250×250 px; bone marrow aspirate smear; 40× oil immersion
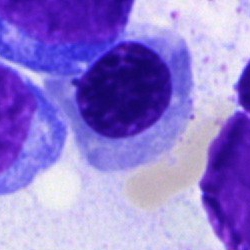 Cell — nucleated red blood cell.